Cell of interest centered in the field; May-Grünwald-Giemsa stain; bone marrow aspirate smear:
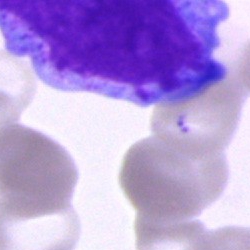 Morphology → unidentifiable cell.